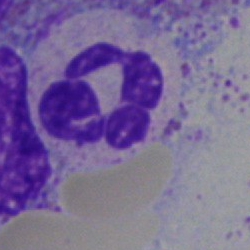

Cell type = segmented neutrophil.